Bone marrow smear · May-Grünwald-Giemsa/Pappenheim stain:
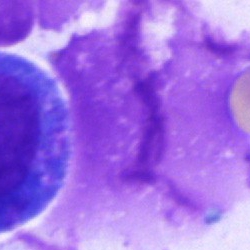
Impression — artifact.